Bone marrow aspirate smear:
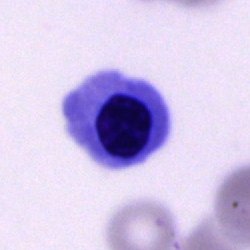 Morphology consistent with an erythroblast.